May-Grünwald-Giemsa stain · bone marrow smear — 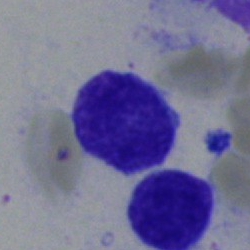Q: Which cell type is shown here?
A: This is a lymphocyte.